Bone marrow smear
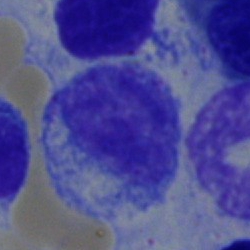
A myelocyte.